Bone marrow aspirate smear — 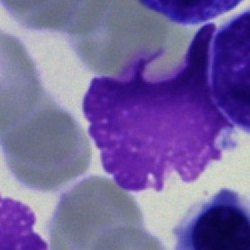Classification = artifact.